Bone marrow smear · cell of interest centered in the field — 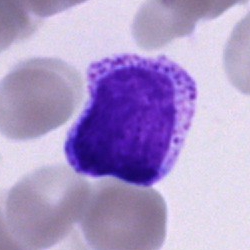 Specimen: bone marrow smear.
Morphological class: unidentifiable cell.